Bone marrow smear · cropped around one cell: 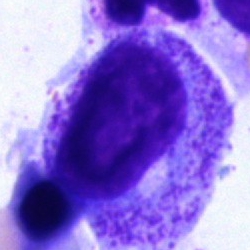
Impression → progranulocyte.